250 by 250 pixels · Pappenheim-stained · bone marrow aspirate smear:
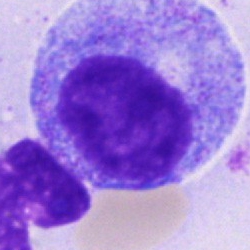Showing a progranulocyte.